Bone marrow aspirate smear:
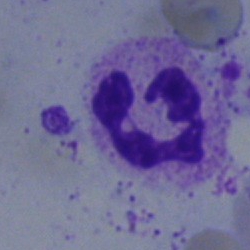The morphological class is neutrophil (segmented).